Bone marrow aspirate smear · 250×250 px · MGG-stained — 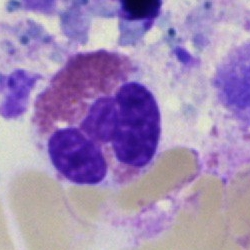

Q: What type of cell is this?
A: Eosinophil.